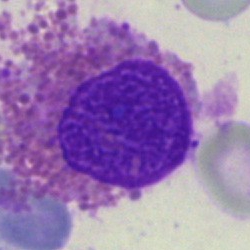 An eosinophil.